Bone marrow smear — 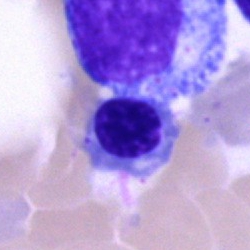Specimen: bone marrow smear.
Cell: nucleated red blood cell.
Lineage: erythroid.